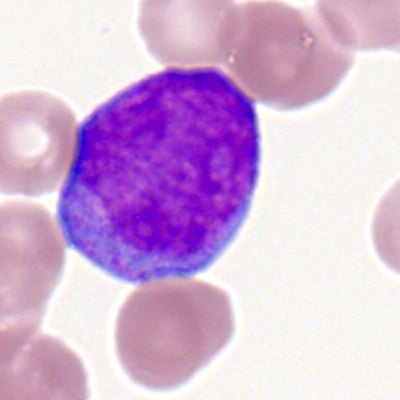

Specimen: peripheral blood film.
Classification: myeloid blast.
Lineage: myeloid.